Bone marrow aspirate smear
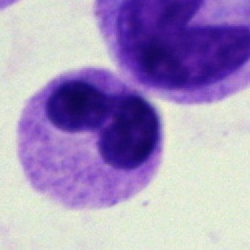
Q: What is shown here?
A: A segmented neutrophil.